M8 digital microscope (Precipoint), 100× oil immersion; peripheral blood film:
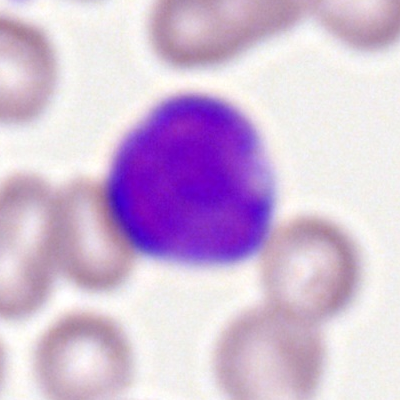 {"cell_type": "myeloid blast"}